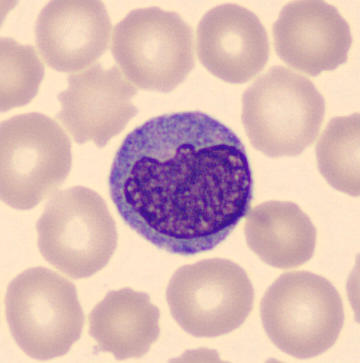
Impression → monocyte.